Bone marrow smear.
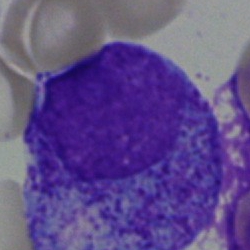
The morphological class is promyelocyte.